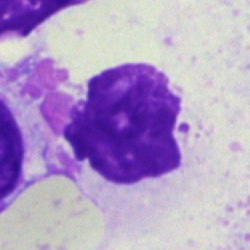

Q: What is shown here?
A: An artefact.